MGG-stained · bone marrow aspirate smear — 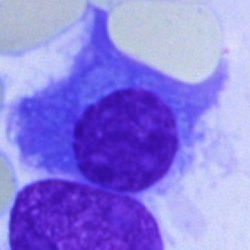
{"cell_type": "plasmacyte"}